Bone marrow aspirate smear
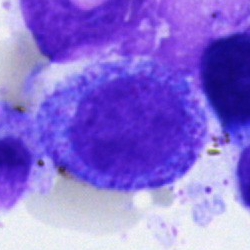
Morphology consistent with a promyelocyte.